Bone marrow aspirate smear:
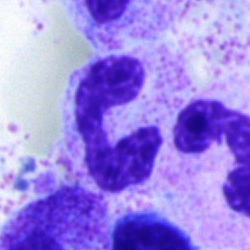
Impression — polymorphonuclear neutrophil.